Brightfield microscopy, 40× oil immersion. Bone marrow aspirate smear. May-Grünwald-Giemsa stain: 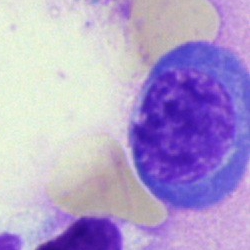
This is a nucleated red blood cell.